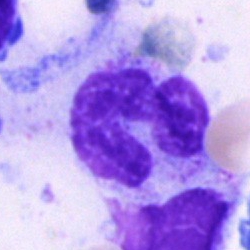A monocyte on a bone marrow smear.